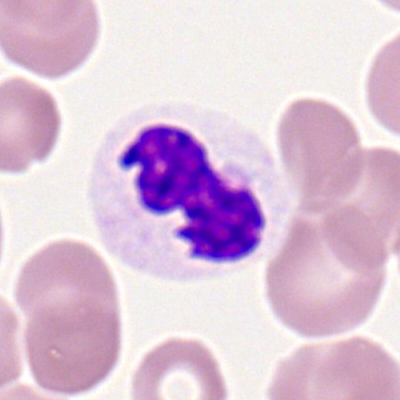
Classification: polymorphonuclear neutrophil.